Bone marrow aspirate smear: 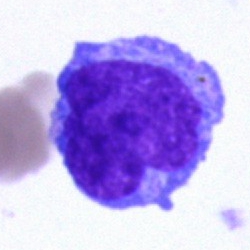 Q: What is shown here?
A: It is a blast cell.